Bone marrow smear. Single-cell crop — 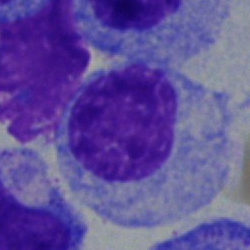The cell shown is a myelocyte.